Peripheral blood film: 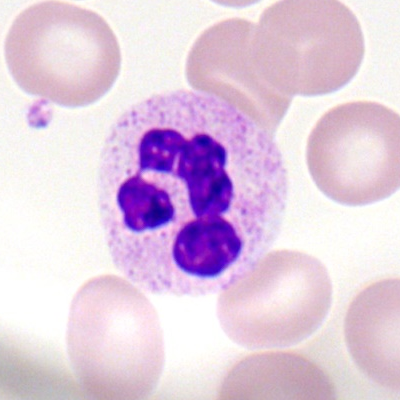
Morphological class = segmented neutrophil.